Bone marrow aspirate smear:
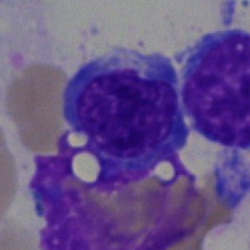
Specimen: bone marrow smear.
Morphological class: nucleated red blood cell.
Lineage: erythroid.